Image size 250×250. Bone marrow smear. May-Grünwald-Giemsa/Pappenheim stain — 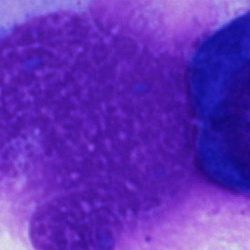

Q: What is shown here?
A: This is an artefact.